Bone marrow aspirate smear: 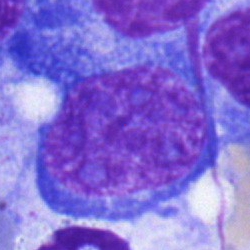

Q: What is shown here?
A: Erythroblast.